Bone marrow aspirate smear; brightfield microscopy, 40× oil immersion.
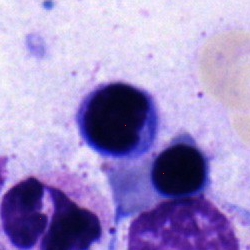

Q: What type of cell is this?
A: It is a lymphocyte.